Bone marrow smear:
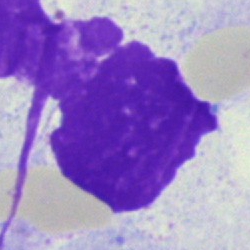
Q: What is shown here?
A: It is an artefact.